Bone marrow smear
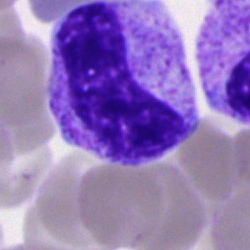
Impression → band-form neutrophil.